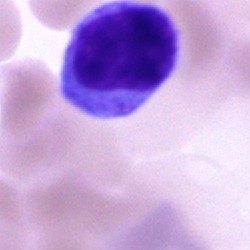

Q: What type of cell is this?
A: It is a lymphocyte.